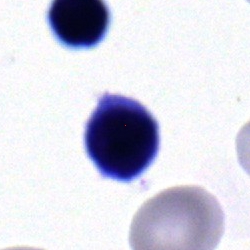 The classification is lymphocyte.